Bone marrow aspirate smear
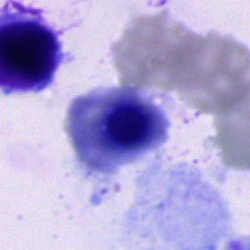Q: What type of cell is this?
A: This is a nucleated red cell.